Pappenheim-stained. Field centered on one cell. Bone marrow smear — 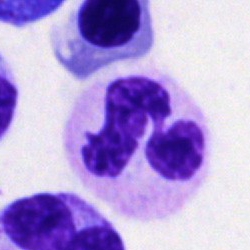
Q: What cell is this?
A: It is a neutrophil (segmented).